Bone marrow aspirate smear · MGG-stained — 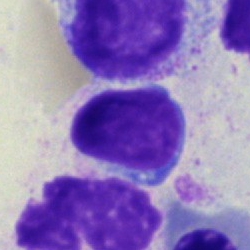 Showing a lymphocyte.